Bone marrow aspirate smear · MGG-stained:
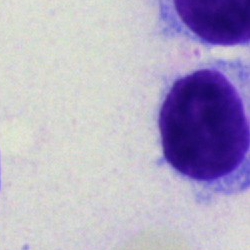
Specimen: bone marrow aspirate smear.
Cell: artefact.